Bone marrow aspirate smear:
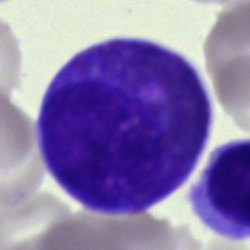 The morphological class is artifact.